40× objective, oil immersion · bone marrow aspirate smear
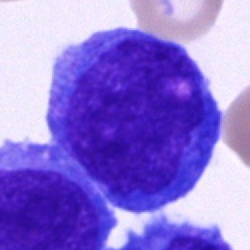 Q: What is shown here?
A: It is a blast.